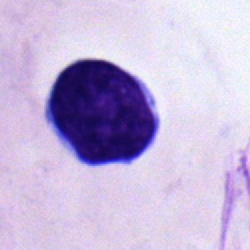
Q: What is the morphological classification of this cell?
A: Lymphocyte.